Bone marrow aspirate smear; single-cell crop
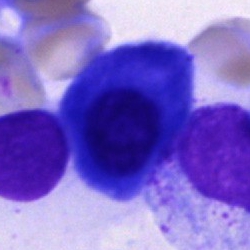Showing a plasmacyte.